40× objective, oil immersion · bone marrow smear:
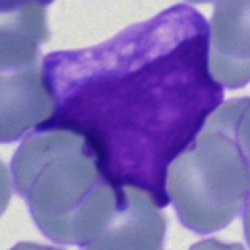
Showing a blast.